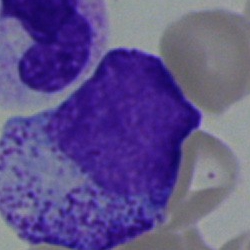
Cell at the center identified as a myelocyte.